Bone marrow aspirate smear; May-Grünwald-Giemsa stain.
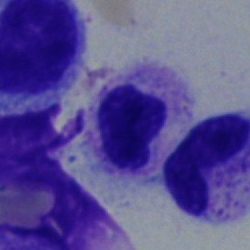

Morphology → neutrophil (segmented).